Bone marrow smear. Brightfield microscopy, 40× oil immersion.
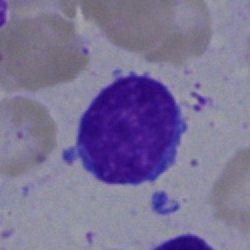The morphological class is lymphocyte.